Peripheral blood film.
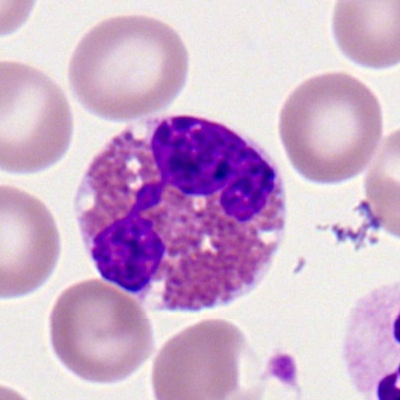 {"cell_type": "eosinophilic granulocyte"}